250×250 px. Field centered on one cell. Bone marrow aspirate smear.
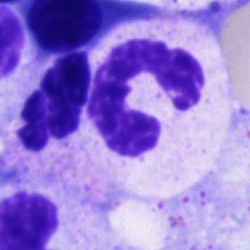 The morphological class is segmented neutrophil.